Field centered on one cell; 250 by 250 pixels; bone marrow smear.
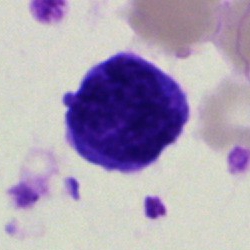
Cell at the center identified as a blast.